Image size 250×250 · bone marrow aspirate smear
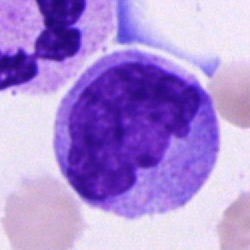 {"cell_type": "monocyte", "lineage": "myeloid"}